Peripheral blood smear. 100× oil immersion, 14.14 px/µm. Field centered on one cell: 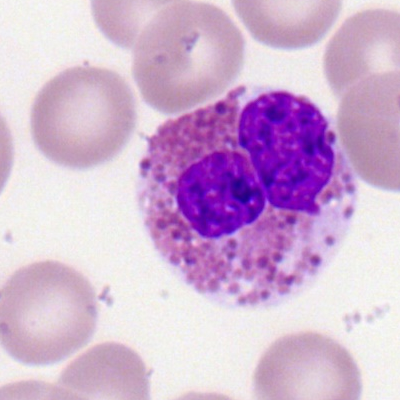 The cell shown is an eosinophilic granulocyte.